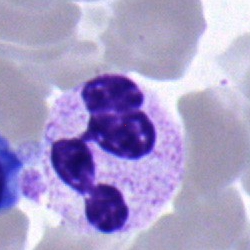 Q: What is shown here?
A: It is a segmented neutrophil.